Bone marrow aspirate smear.
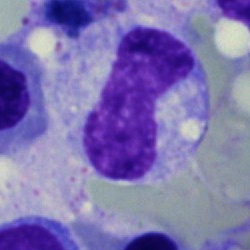

Q: What is the morphological classification of this cell?
A: This is a band-form neutrophil.